250×250 px · bone marrow smear.
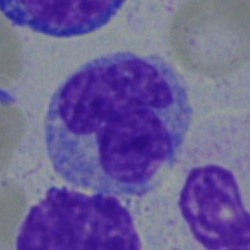

Specimen: bone marrow smear.
Cell type: monocyte.